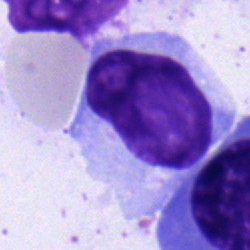
Lymphocyte.